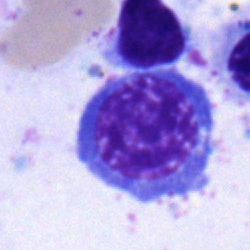This is a nucleated red blood cell.